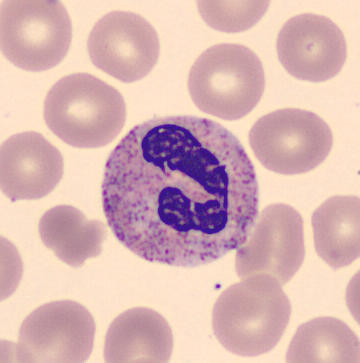
Q: What is this?
A: A polymorphonuclear neutrophil.